May-Grünwald-Giemsa/Pappenheim stain. Bone marrow smear. 250×250:
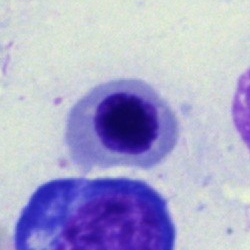Q: Which cell type is shown here?
A: Nucleated red blood cell.